Peripheral blood film; cropped around one cell — 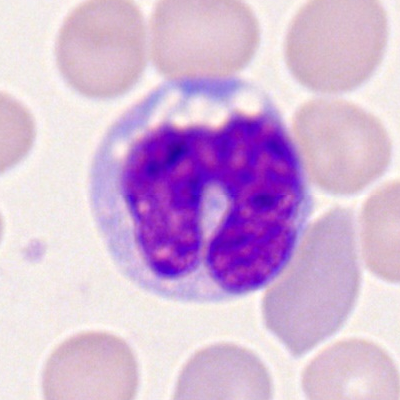
Q: Which cell type is shown here?
A: Monocyte.